Bone marrow smear: 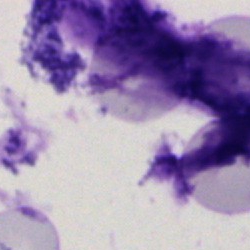 Cell: artefact.